Peripheral blood smear — 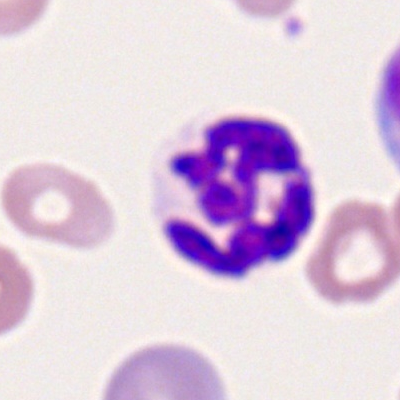 Polymorphonuclear neutrophil.